Bone marrow aspirate smear
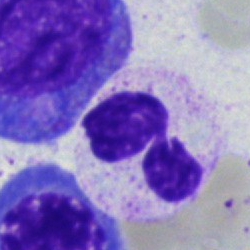Showing a polymorphonuclear neutrophil.